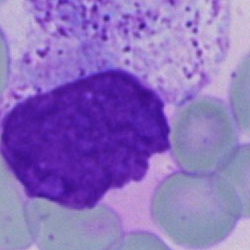

Specimen: bone marrow smear.
Morphological class: artifact.